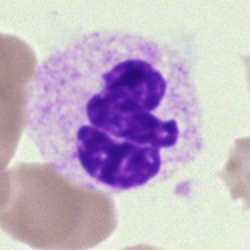
Morphological class = neutrophil (segmented).